Bone marrow smear
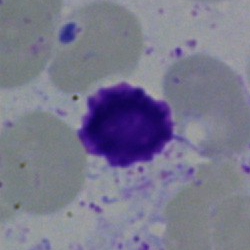

Specimen: bone marrow smear.
Classification: artefact.